40× oil immersion · bone marrow aspirate smear:
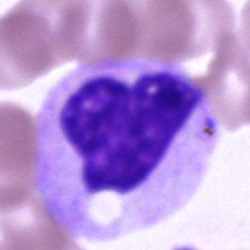Showing an unidentifiable cell.